Bone marrow smear · field centered on one cell
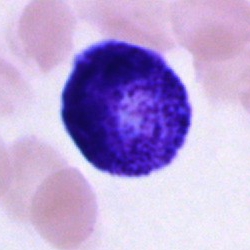
{"cell_type": "progranulocyte", "lineage": "myeloid"}